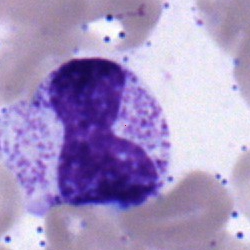

Q: Which cell type is shown here?
A: This is a neutrophil (band).